Bone marrow aspirate smear
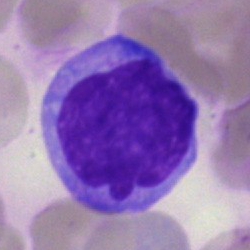This is a monocyte.